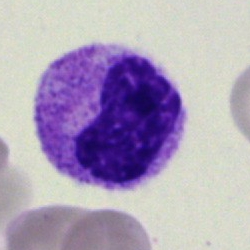

Q: What type of cell is this?
A: This is a stab cell.